Bone marrow smear: 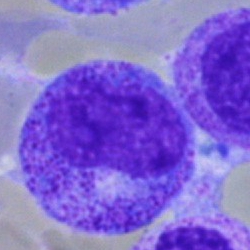 Cell type: metamyelocyte.